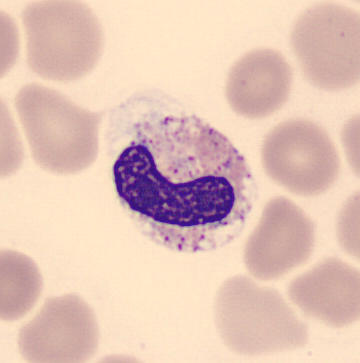 Classification: band neutrophil.